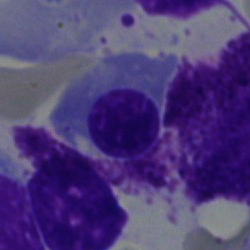Impression → normoblast.